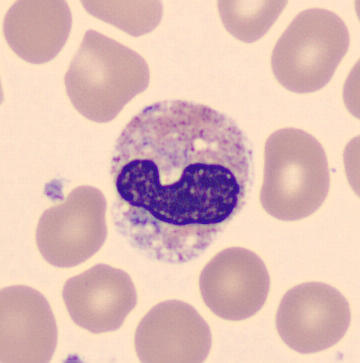Acquisition: Peripheral blood smear · 360 by 363 pixels.

Q: Which cell type is shown here?
A: It is a neutrophil (band).